Bone marrow smear — 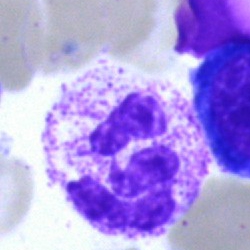
Impression — neutrophil (segmented).